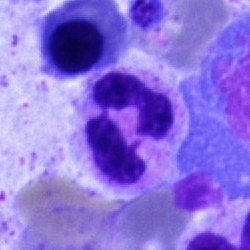

Bone marrow smear showing a neutrophil (segmented).